Bone marrow smear — 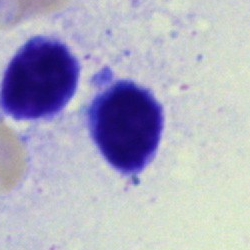Cell type: lymphocyte.